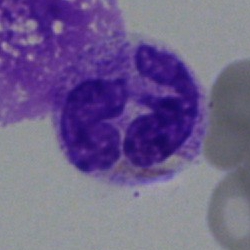
Cell at the center identified as a neutrophil (segmented).